Bone marrow smear — 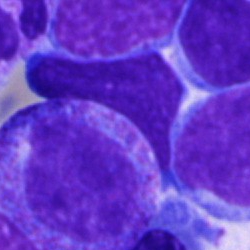

Classification = promyelocyte.